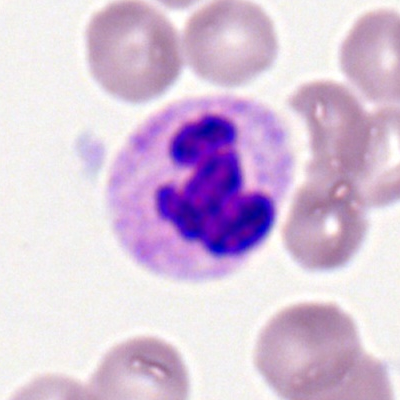

Cell: polymorphonuclear neutrophil.